Bone marrow smear — 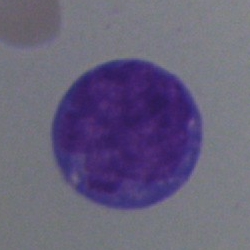
Cell type = blast cell.